Bone marrow smear · cell of interest centered in the field · 40× objective, oil immersion
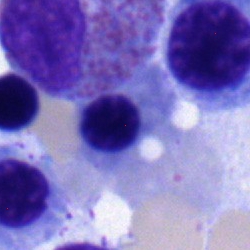An erythroblast.